Bone marrow smear.
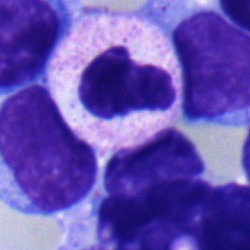
Cell at the center identified as a segmented neutrophil.